Bone marrow smear
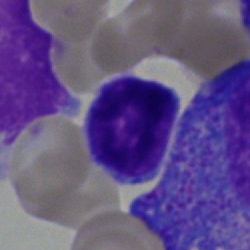Cell type — lymphocyte.